May-Grünwald-Giemsa stain · bone marrow smear · 250 by 250 pixels
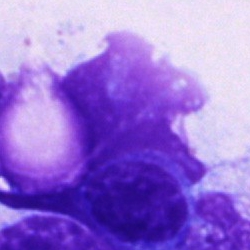Specimen: bone marrow aspirate smear.
Cell type: artefact.